Brightfield microscopy, 40× oil immersion; bone marrow aspirate smear.
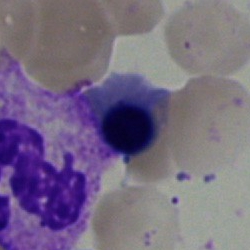
Morphology → nucleated red blood cell.